Peripheral blood film · 100× objective, oil immersion — 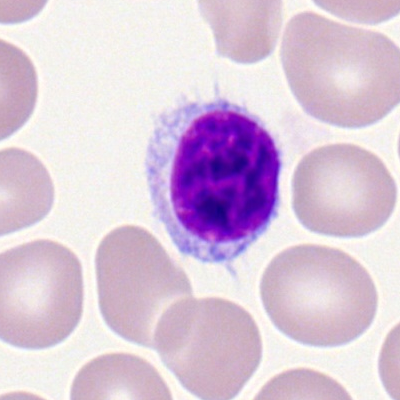
Morphological class — typical lymphocyte.